Bone marrow smear. May-Grünwald-Giemsa/Pappenheim stain. 40× objective, oil immersion:
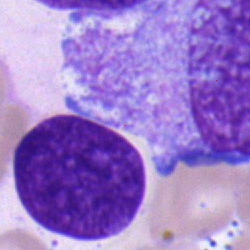This is a lymphocyte.